40× oil immersion. Bone marrow smear:
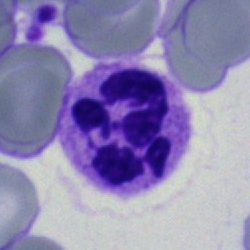 This is a neutrophil (segmented).